Peripheral blood smear
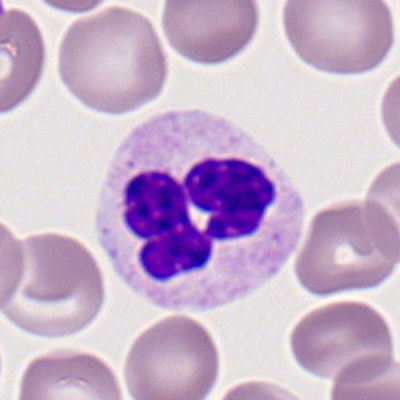Q: Identify the cell.
A: Polymorphonuclear neutrophil.